Single-cell crop; bone marrow smear.
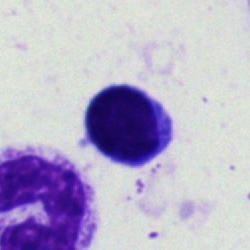A lymphocyte.